Bone marrow aspirate smear. Single-cell crop
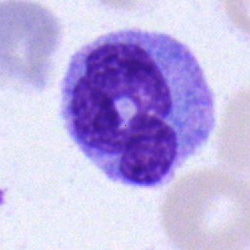 {"cell_type": "monocyte", "lineage": "myeloid"}